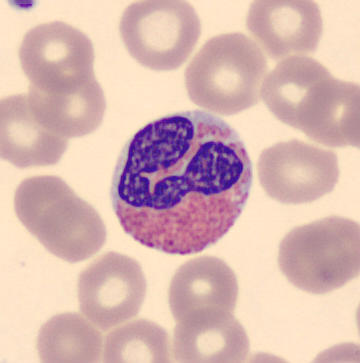

Morphology → eosinophilic granulocyte.